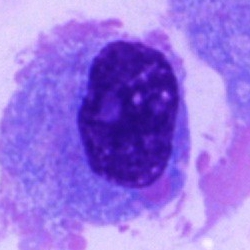
Morphological class: plasma cell.